Bone marrow aspirate smear · May-Grünwald-Giemsa stain · field centered on one cell.
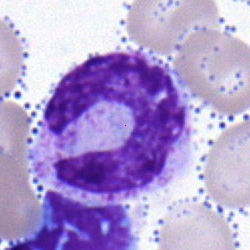A stab cell.